Brightfield microscopy, 40× oil immersion; bone marrow aspirate smear; 250×250
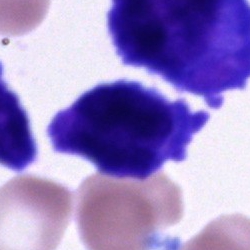

Cell: unidentifiable cell.